Cell of interest centered in the field. Peripheral blood smear. Romanowsky stain: 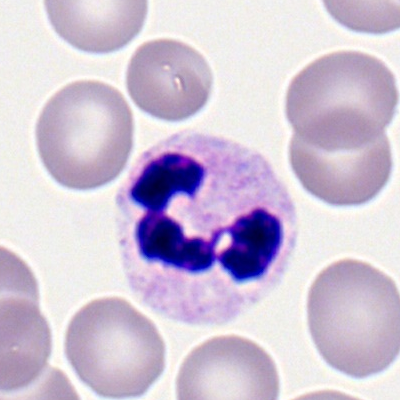 The cell shown is a neutrophil (segmented).